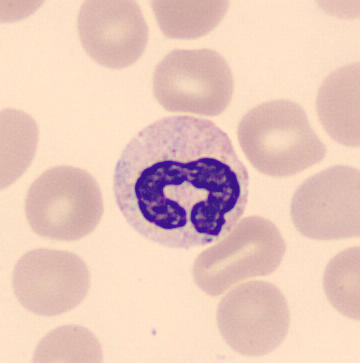 The cell is band-form neutrophil.
Acquisition: Peripheral blood film.